Bone marrow aspirate smear.
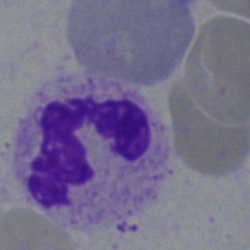Q: Identify the cell.
A: It is a segmented neutrophil.